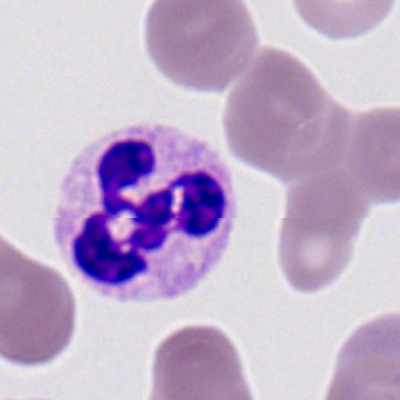

Q: Identify the cell.
A: It is a segmented neutrophil.